Bone marrow aspirate smear: 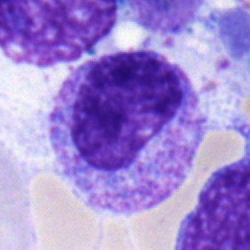 Classification = myelocyte.